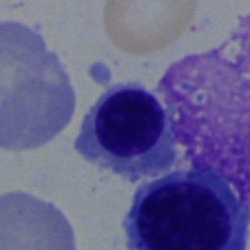A nucleated red cell on a bone marrow smear.